MGG-stained · bone marrow aspirate smear · 250×250.
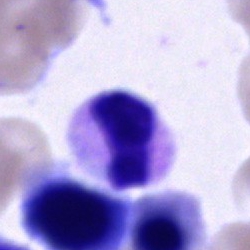Cell: unidentifiable cell.